Peripheral blood film; image size 400×400
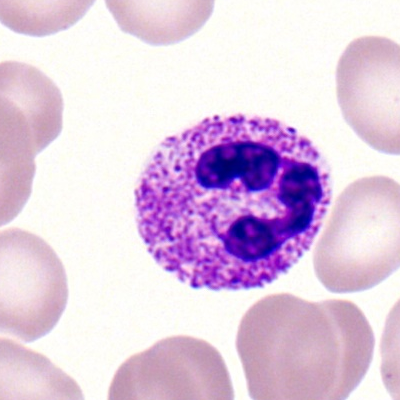Morphology consistent with a segmented neutrophil.